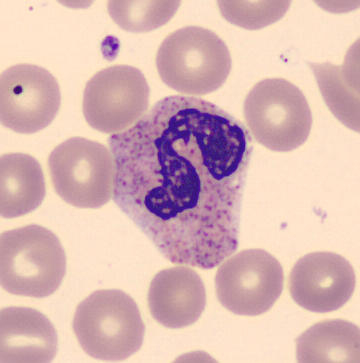
Morphology → polymorphonuclear neutrophil.